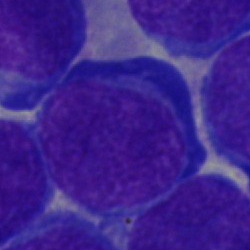

Impression — blast cell.